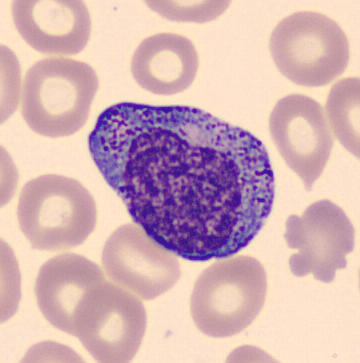
The cell shown is a progranulocyte.
Preparation: 360×363 px. May Grünwald-Giemsa stain. Peripheral blood smear.